Bone marrow aspirate smear
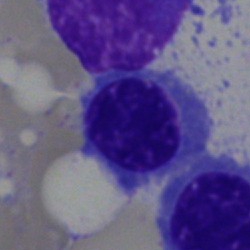 Q: What cell is this?
A: Nucleated red blood cell.